Bone marrow aspirate smear · single-cell crop:
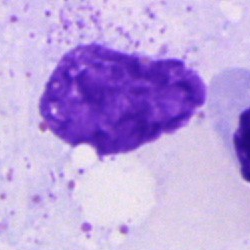
Specimen: bone marrow smear.
Classification: artifact.